Brightfield microscopy, 40× oil immersion; bone marrow smear: 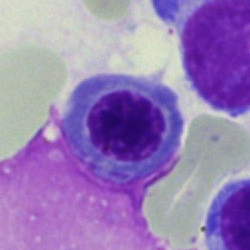The cell type is erythroblast.